Bone marrow smear.
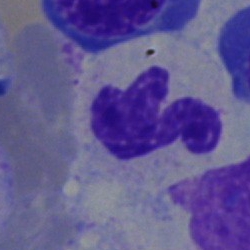 Cell type = segmented neutrophil.